Brightfield microscopy, 40× oil immersion. Bone marrow smear: 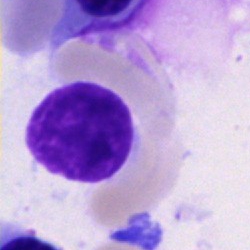
Morphology consistent with a lymphocyte.